Bone marrow aspirate smear; May-Grünwald-Giemsa/Pappenheim stain; brightfield, 40× oil-immersion objective.
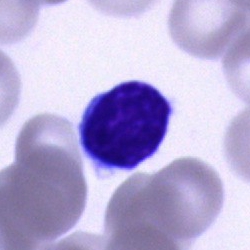 Cell — lymphocyte.